Bone marrow smear — 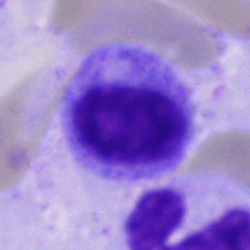The morphological class is metamyelocyte.